Bone marrow aspirate smear:
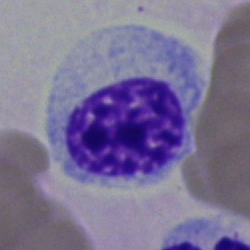
Cell = myelocyte.